MGG-stained · bone marrow smear · single-cell crop — 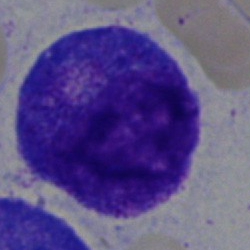

Progranulocyte.